Bone marrow aspirate smear; brightfield, 40× oil-immersion objective; Pappenheim-stained: 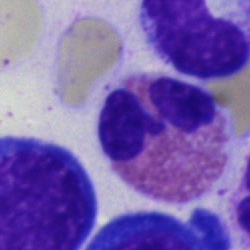The cell is eosinophilic granulocyte.